Cell of interest centered in the field · bone marrow smear: 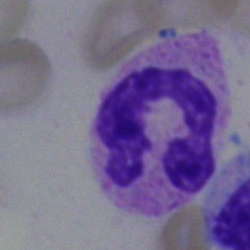 Q: What is shown here?
A: This is a segmented neutrophil.